Bone marrow aspirate smear; field centered on one cell; brightfield, 40× oil-immersion objective.
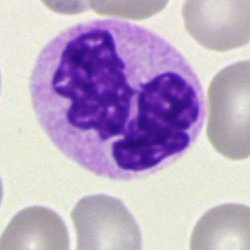

Q: What type of cell is this?
A: Polymorphonuclear neutrophil.